Bone marrow smear · 250×250 px
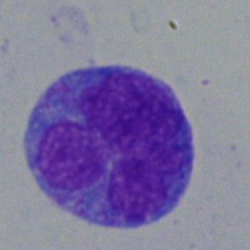

Specimen: bone marrow aspirate smear.
Morphological class: monocyte.
Lineage: myeloid.